Single-cell crop; peripheral blood smear; Romanowsky-stained
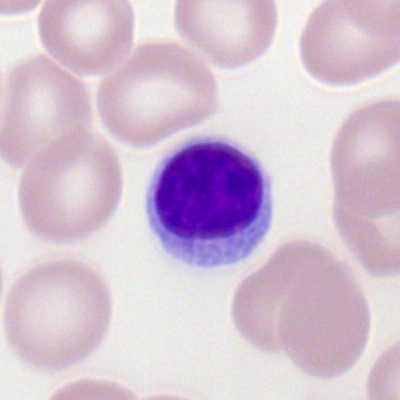
A lymphocyte.